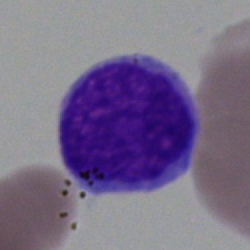 Cell at the center identified as a blast.